100× oil immersion · peripheral blood film · cell of interest centered in the field:
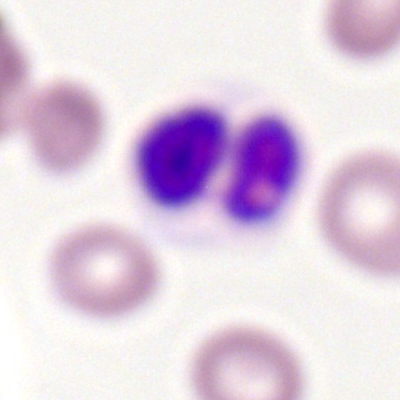Q: What type of cell is this?
A: A neutrophil (segmented).